May-Grünwald-Giemsa stain; bone marrow aspirate smear; 250 by 250 pixels:
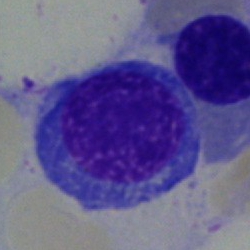

Impression — normoblast.